Bone marrow aspirate smear.
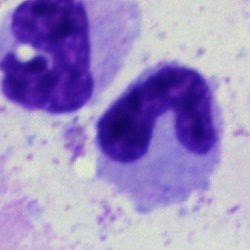 Morphological class: band-form neutrophil.